Bone marrow aspirate smear.
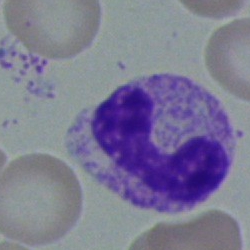Cell at the center identified as a band neutrophil.